MGG-stained. Bone marrow aspirate smear. Cropped around one cell: 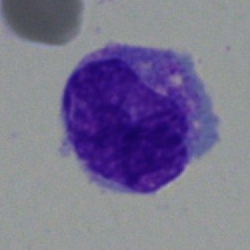 Specimen: bone marrow smear.
Classification: monocyte.
Lineage: myeloid.